Bone marrow smear: 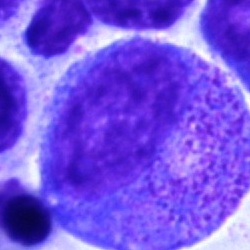
Showing a promyelocyte.